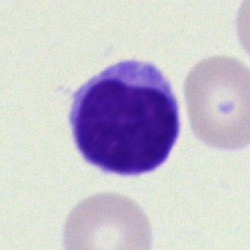Morphology → lymphocyte.